Image size 250×250; bone marrow smear.
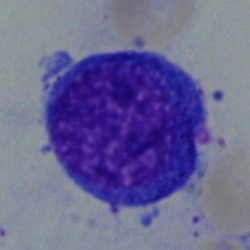 Specimen: bone marrow smear.
Classification: nucleated red cell.
Lineage: erythroid.